Bone marrow aspirate smear — 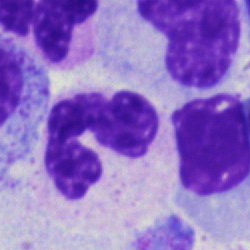Q: Identify the cell.
A: This is a neutrophil (segmented).